Bone marrow smear:
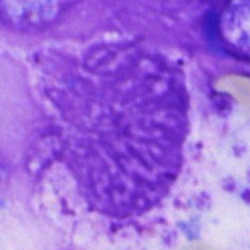 Impression → artifact.